Bone marrow aspirate smear. 250×250 — 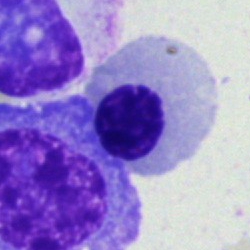 Cell: nucleated red blood cell.